Bone marrow aspirate smear:
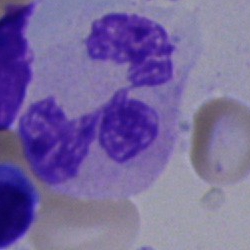Cell type — polymorphonuclear neutrophil.